Bone marrow aspirate smear: 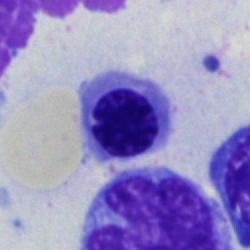Specimen: bone marrow aspirate smear.
Cell: erythroblast.